Romanowsky-stained · peripheral blood film: 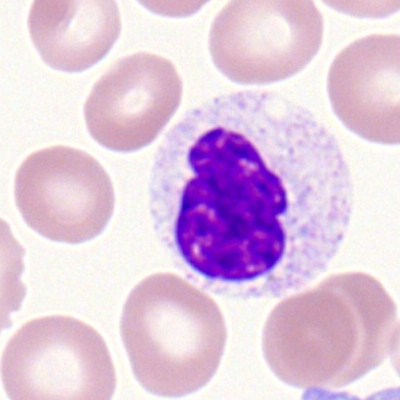
Morphology consistent with a neutrophil (segmented).